Bone marrow smear.
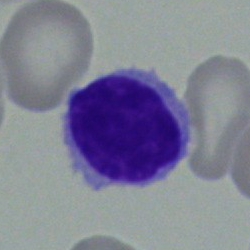

The cell is lymphocyte.